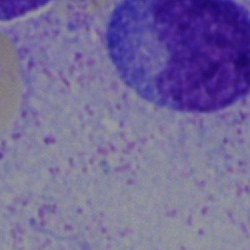 Q: What is shown here?
A: This is an artefact.